Bone marrow smear: 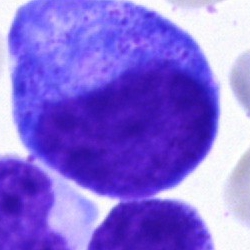
Classification = progranulocyte.